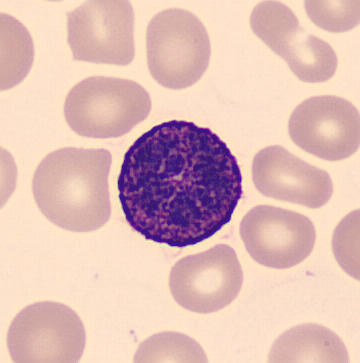

Image: MGG stain. Imaged on a CellaVision DM96 analyser. Peripheral blood film.

Showing a basophilic granulocyte.